Bone marrow aspirate smear. Image size 250×250: 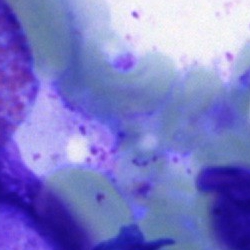Morphology consistent with an artifact.